Bone marrow smear.
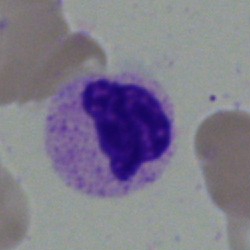
Q: Which cell type is shown here?
A: Segmented neutrophil.